Bone marrow smear; May-Grünwald-Giemsa/Pappenheim stain — 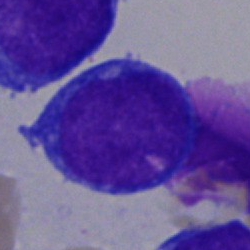 Cell — lymphocyte.